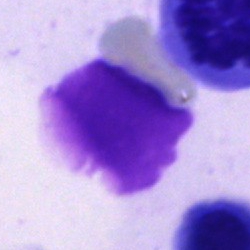{"cell_type": "artefact"}